Bone marrow smear:
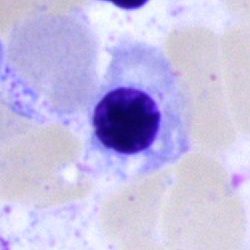

{"cell_type": "erythroblast", "lineage": "erythroid"}